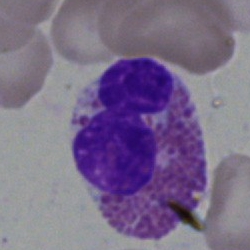 Bone marrow smear showing an eosinophil.